Bone marrow aspirate smear
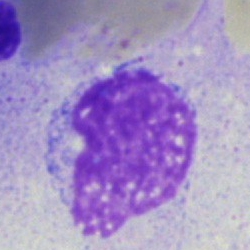Morphological class — artefact.